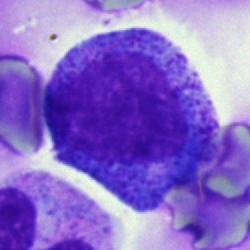 A progranulocyte.